May-Grünwald-Giemsa stain · bone marrow smear:
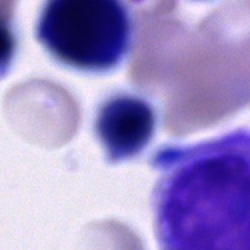 The morphological class is unidentifiable cell.